Bone marrow aspirate smear.
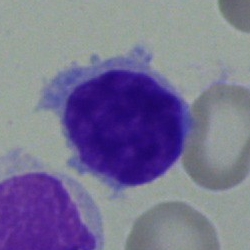 A lymphocyte.